Pappenheim-stained · bone marrow aspirate smear · brightfield microscopy, 40× oil immersion: 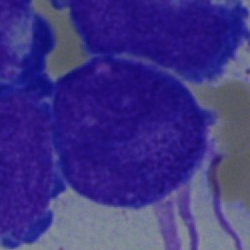Impression — blast.